250 by 250 pixels. Bone marrow smear. Single-cell crop: 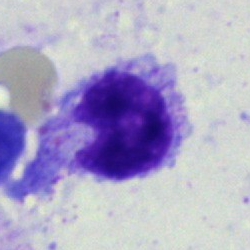 The cell shown is an artefact.